Bone marrow smear
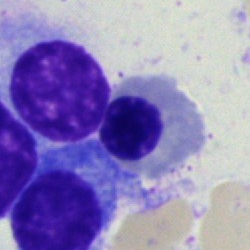
Q: What is shown here?
A: An erythroblast.